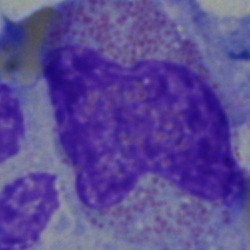
Impression → eosinophilic granulocyte.